Bone marrow aspirate smear.
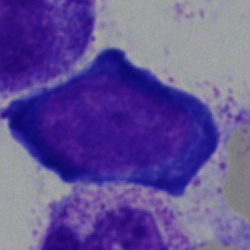
The cell shown is a proerythroblast.